Bone marrow smear
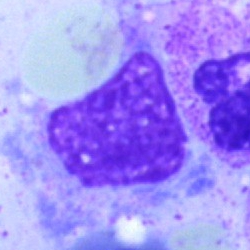

This is an artifact.